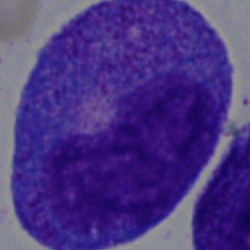
A promyelocyte.